Bone marrow smear: 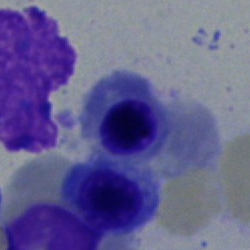
This is a nucleated red blood cell.